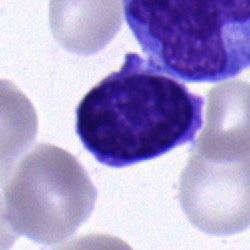
{"cell_type": "lymphocyte"}